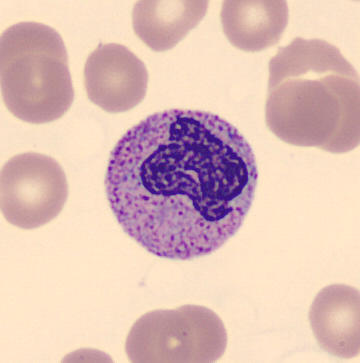
360 by 363 pixels · peripheral blood film · MGG-stained.

Showing a band neutrophil.